Single-cell crop; bone marrow smear
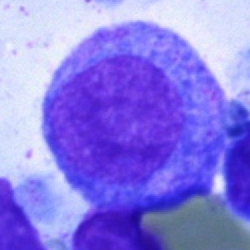 Cell type: promyelocyte.